Bone marrow aspirate smear:
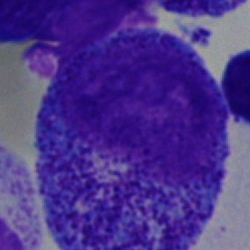Showing a progranulocyte.